Bone marrow smear. Cropped around one cell.
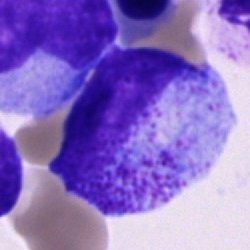
Q: What cell is this?
A: Progranulocyte.